Bone marrow aspirate smear: 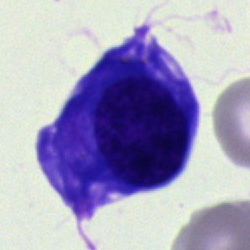

Q: Which cell type is shown here?
A: This is a normoblast.